40× objective, oil immersion · bone marrow smear.
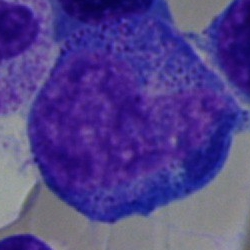
Cell at the center identified as a promyelocyte.